Bone marrow aspirate smear
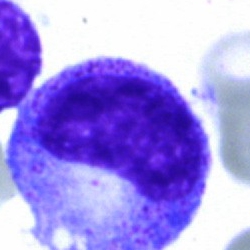
Specimen: bone marrow aspirate smear.
Cell: promyelocyte.
Lineage: myeloid.